250×250 · bone marrow smear:
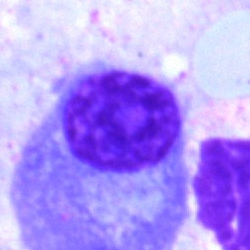
A plasmacyte.